Bone marrow smear; 250 by 250 pixels: 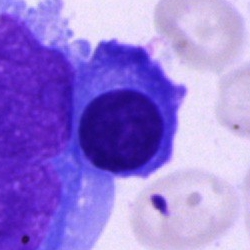

Showing an erythroblast.